Bone marrow aspirate smear.
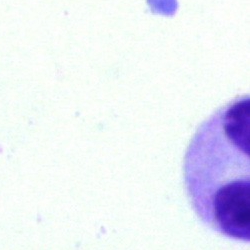 The cell type is unidentifiable cell.